Bone marrow aspirate smear — 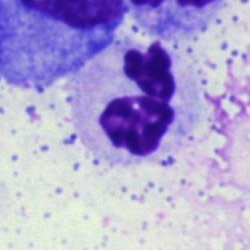Morphological class = segmented neutrophil.